Cell of interest centered in the field; 400×400 px; peripheral blood film
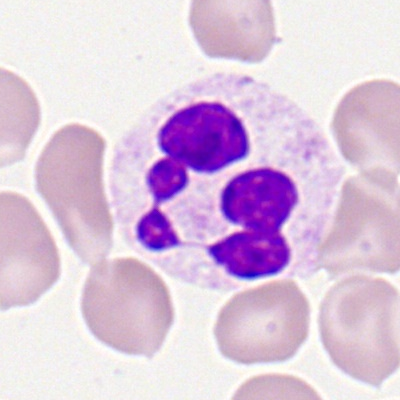
Q: What is shown here?
A: Neutrophil (segmented).